Bone marrow smear — 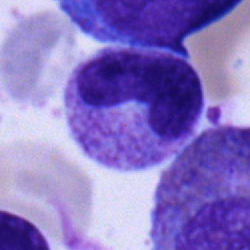
Showing a stab cell.